Pappenheim-stained; bone marrow aspirate smear: 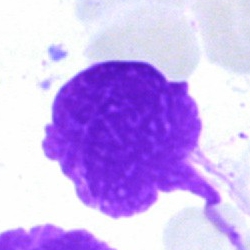
The cell is artefact.